40× objective, oil immersion; bone marrow aspirate smear; single-cell crop — 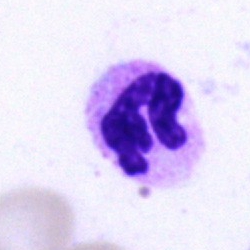

Impression — neutrophil (segmented).